Bone marrow aspirate smear — 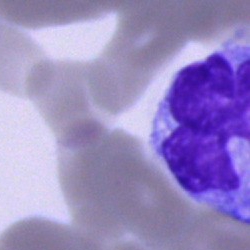Cell — monocyte.